Bone marrow aspirate smear: 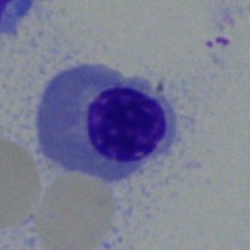

Cell: nucleated red blood cell.